Pappenheim-stained; 250 by 250 pixels; bone marrow smear.
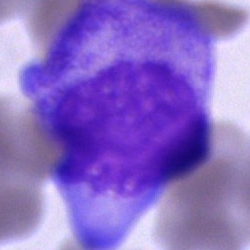This is an unidentifiable cell.